Peripheral blood film — 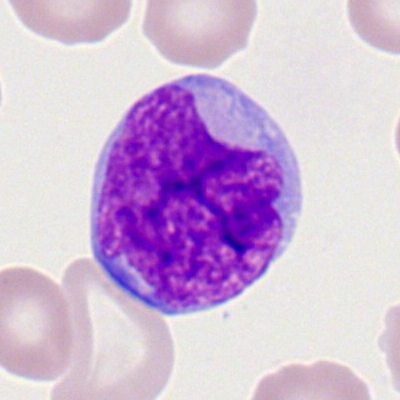

Morphological class: myeloid blast.